Bone marrow smear; field centered on one cell:
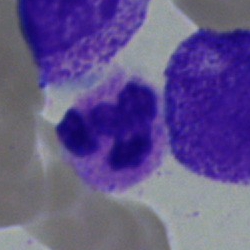Q: What cell is this?
A: A neutrophil (segmented).